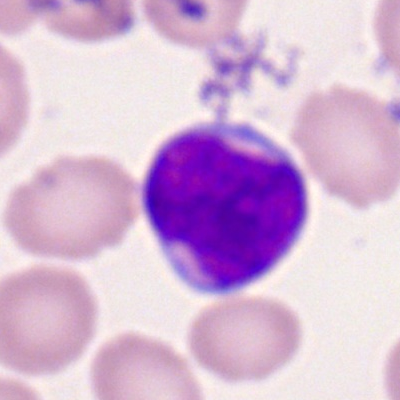
Specimen: peripheral blood smear.
Morphological class: myeloblast.
Lineage: myeloid.